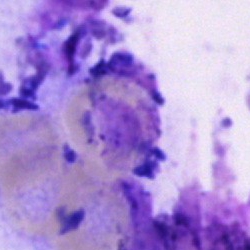 Specimen: bone marrow smear.
Classification: artifact.